Field centered on one cell · bone marrow smear — 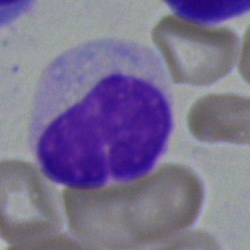
Showing a metamyelocyte.